Bone marrow smear:
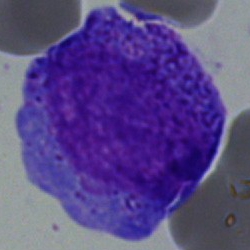The cell is progranulocyte.